40× objective, oil immersion. Bone marrow aspirate smear.
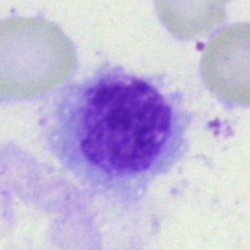 Showing an artifact.